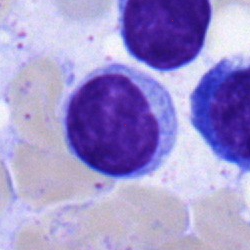
The morphological class is lymphocyte.